Bone marrow aspirate smear · May-Grünwald-Giemsa/Pappenheim stain: 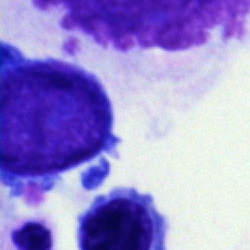 The cell is blast.